Single-cell crop; Pappenheim-stained; bone marrow aspirate smear:
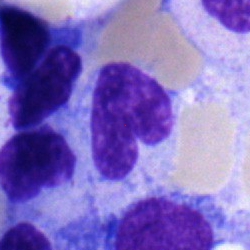{"cell_type": "neutrophil (band)", "lineage": "myeloid"}